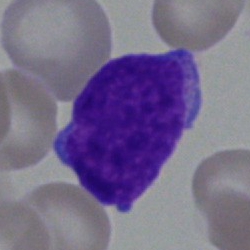

The morphological class is blast cell.